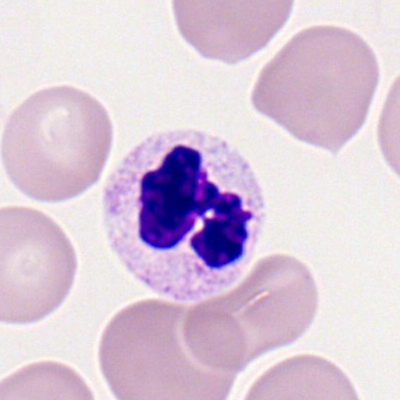 This is a segmented neutrophil.